Peripheral blood smear: 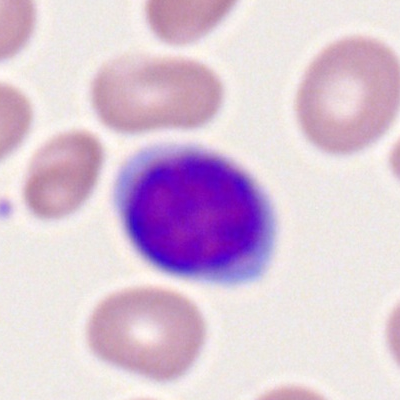 A lymphocyte.